Bone marrow smear — 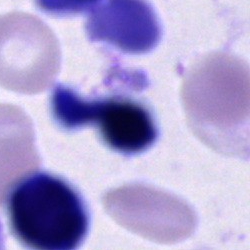
{"cell_type": "unidentifiable cell"}